Image size 250×250 · brightfield, 40× oil-immersion objective · bone marrow smear: 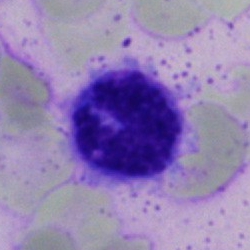Q: What type of cell is this?
A: Monocyte.